Bone marrow aspirate smear. Cropped around one cell. 250×250 — 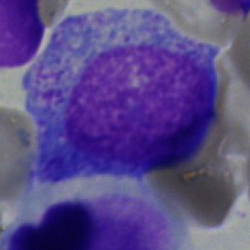 Q: What is the morphological classification of this cell?
A: It is a progranulocyte.